May-Grünwald-Giemsa stain; bone marrow aspirate smear
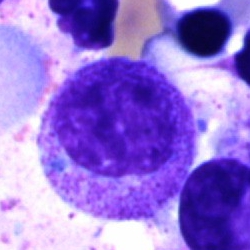{"cell_type": "myelocyte", "lineage": "myeloid"}